250×250 px · bone marrow smear: 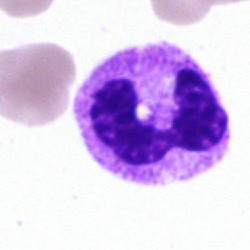
Q: Which cell type is shown here?
A: It is a polymorphonuclear neutrophil.